40× objective, oil immersion; cropped around one cell; bone marrow smear
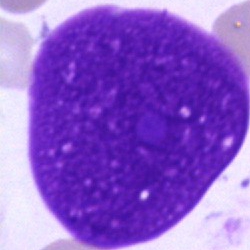Specimen: bone marrow smear.
Cell type: artifact.